Bone marrow smear — 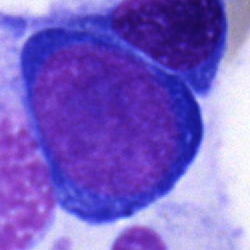

This is a pronormoblast.